Bone marrow smear: 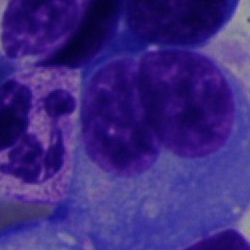
Cell type = plasma cell.